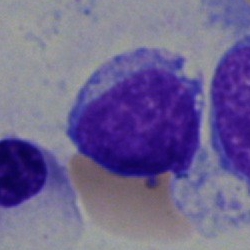 Q: What is shown here?
A: Blast.